Peripheral blood smear:
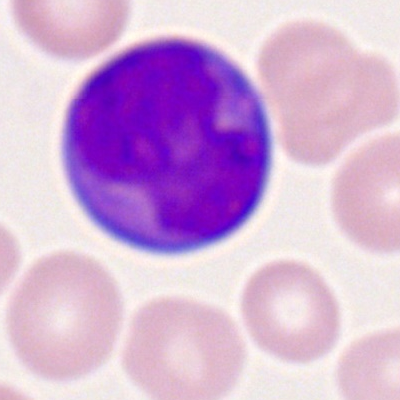
Myeloblast.